Bone marrow aspirate smear · 250 by 250 pixels.
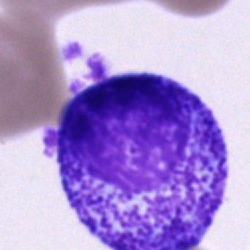

Classification = myelocyte.